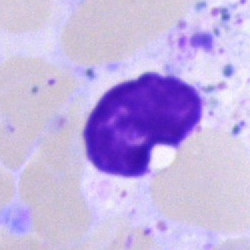
Morphology — artefact.